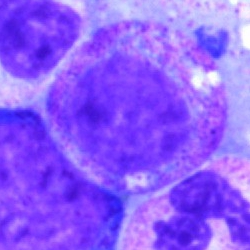 Specimen: bone marrow aspirate smear.
Classification: metamyelocyte.
Lineage: myeloid.